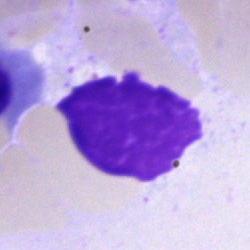 Morphology — artefact.